Cell of interest centered in the field · bone marrow smear.
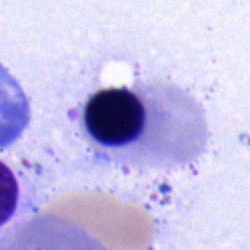

Impression — nucleated red cell.